Bone marrow aspirate smear.
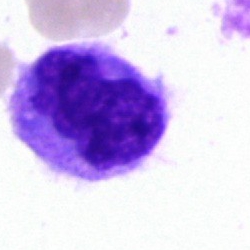

Monocyte.